Brightfield, 100× oil-immersion objective. 400×400 px. Peripheral blood smear — 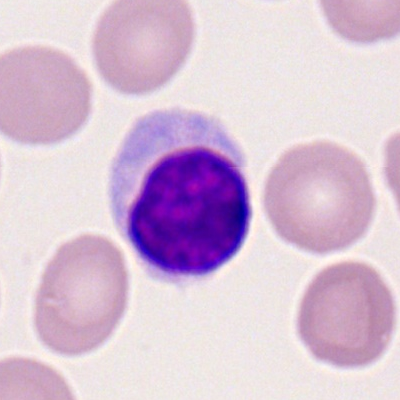Q: Identify the cell.
A: Typical lymphocyte.